250×250 · brightfield, 40× oil-immersion objective · bone marrow smear:
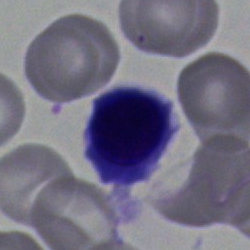The cell shown is an erythroblast.